Bone marrow smear; single-cell crop
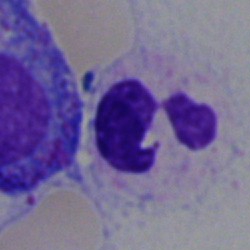 The morphological class is polymorphonuclear neutrophil.